Cropped around one cell; May-Grünwald-Giemsa stain; bone marrow aspirate smear
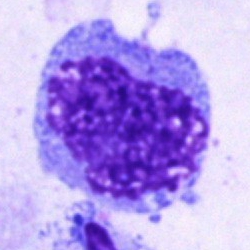
Q: Identify the cell.
A: This is a blast.